Bone marrow smear. 250 by 250 pixels: 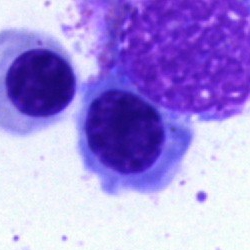Showing a nucleated red cell.